Bone marrow smear
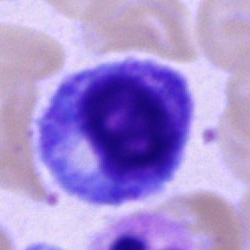 Q: What is shown here?
A: It is a progranulocyte.